Bone marrow aspirate smear · field centered on one cell — 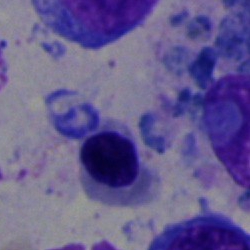 Morphology → erythroblast.